Bone marrow smear · 40× oil immersion: 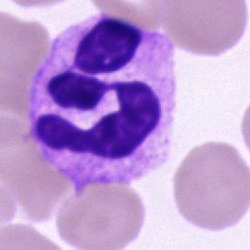

Morphology consistent with a polymorphonuclear neutrophil.